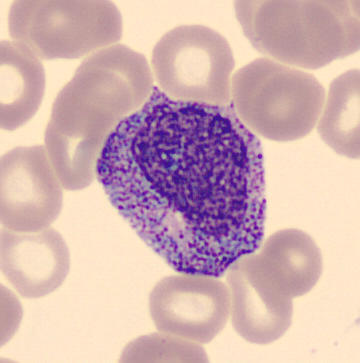 Q: What cell is this?
A: A promyelocyte.